Bone marrow aspirate smear
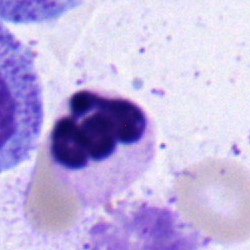 Showing a polymorphonuclear neutrophil.